Bone marrow smear.
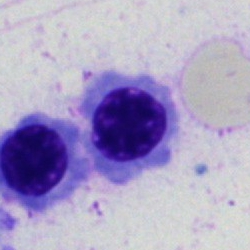
Classification: erythroblast.